Bone marrow aspirate smear
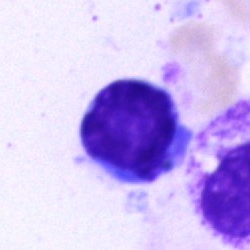
Lymphocyte.